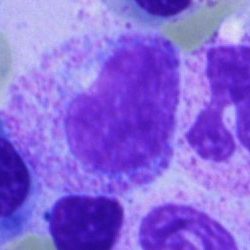 A metamyelocyte on a bone marrow smear.